Bone marrow aspirate smear: 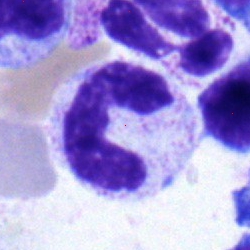 {"cell_type": "stab cell"}